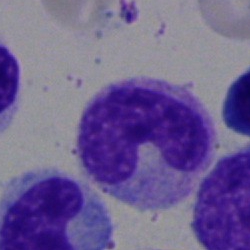Morphological class: stab cell.